Bone marrow aspirate smear: 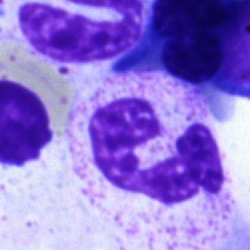 Segmented neutrophil.